Cropped around one cell; bone marrow aspirate smear: 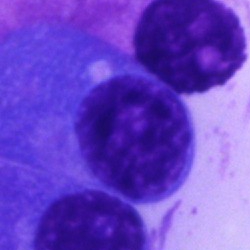 {"cell_type": "plasmacyte"}